Bone marrow smear. Cell of interest centered in the field — 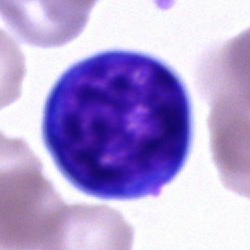 {"cell_type": "pronormoblast"}